Bone marrow smear: 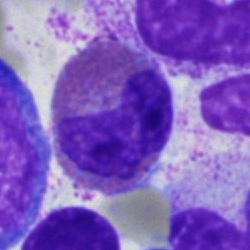

{"cell_type": "eosinophilic granulocyte", "lineage": "myeloid"}